Bone marrow smear
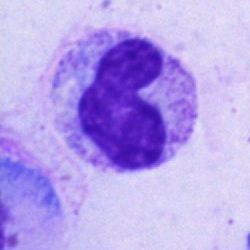Morphology consistent with a neutrophil (band).